40× objective, oil immersion; bone marrow aspirate smear.
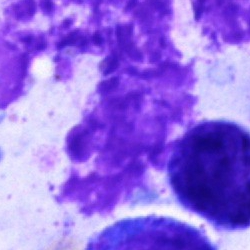

Cell: artifact.